Bone marrow smear:
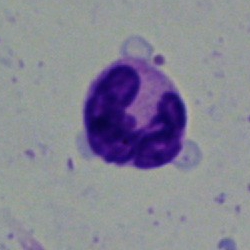
Morphology consistent with a neutrophil (segmented).